Pappenheim-stained · bone marrow smear · brightfield, 40× oil-immersion objective:
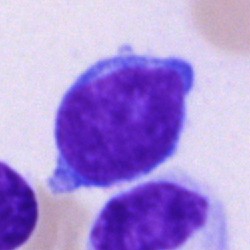
This is a blast.